Bone marrow smear.
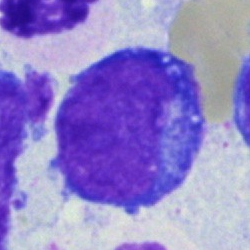

Q: What type of cell is this?
A: A blast cell.